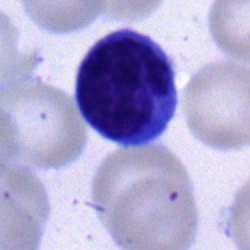
Impression → lymphocyte.